250 by 250 pixels; bone marrow aspirate smear.
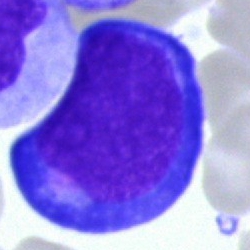
Proerythroblast.